Bone marrow aspirate smear:
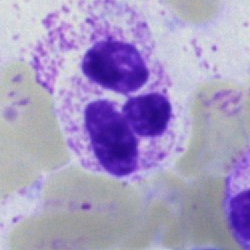
Q: What is the morphological classification of this cell?
A: A neutrophil (segmented).